Bone marrow aspirate smear:
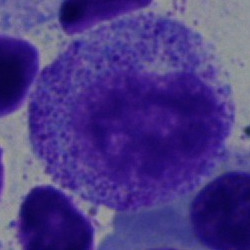 Promyelocyte.